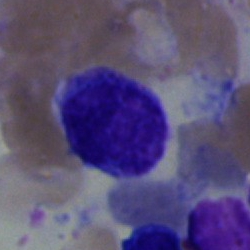 The cell shown is a lymphocyte.